Single-cell crop; bone marrow smear; May-Grünwald-Giemsa stain:
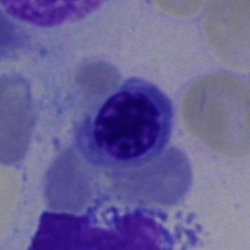The cell shown is a normoblast.